40× objective, oil immersion · bone marrow aspirate smear
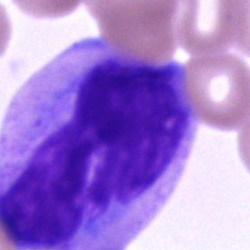 Impression → unidentifiable cell.